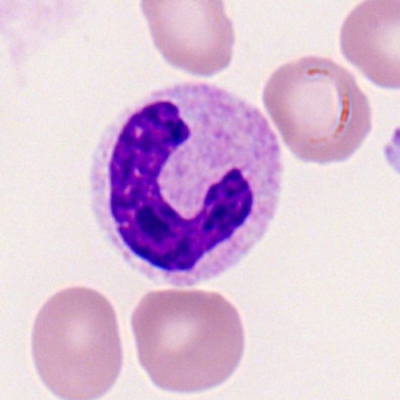
The cell type is band neutrophil.